Peripheral blood smear; cropped around one cell:
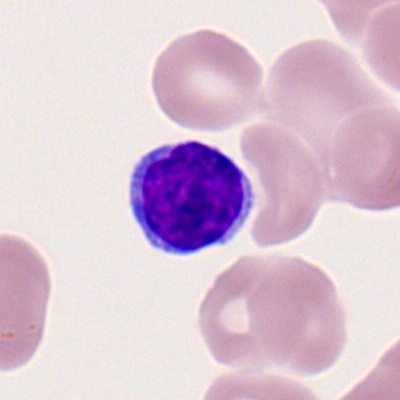Morphology consistent with a typical lymphocyte.